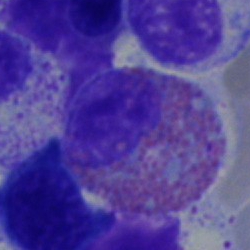 Cell at the center identified as an eosinophilic granulocyte.